Bone marrow smear. 250×250 px
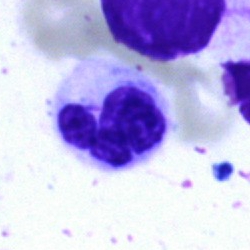 The cell shown is a polymorphonuclear neutrophil.